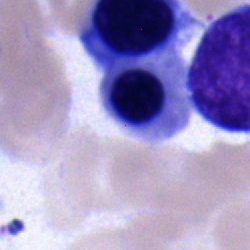

Cell: erythroblast.